Bone marrow smear
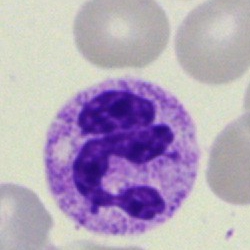

Specimen: bone marrow smear.
Morphological class: polymorphonuclear neutrophil.
Lineage: myeloid.